Bone marrow aspirate smear.
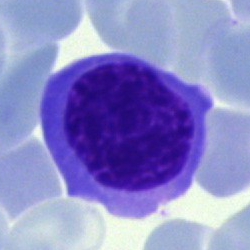
Specimen: bone marrow aspirate smear.
Cell type: nucleated red cell.
Lineage: erythroid.